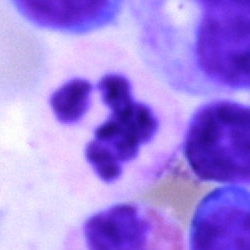
Specimen: bone marrow smear.
Classification: neutrophil (segmented).